40× objective, oil immersion. Bone marrow smear: 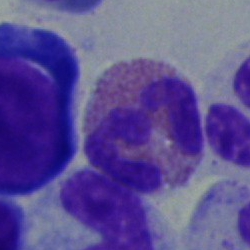

Classification = eosinophil.